Bone marrow smear.
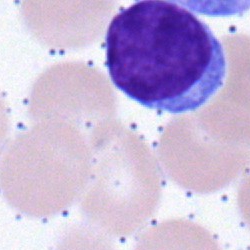The cell is lymphocyte.